Bone marrow smear: 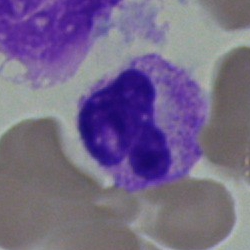
A segmented neutrophil.